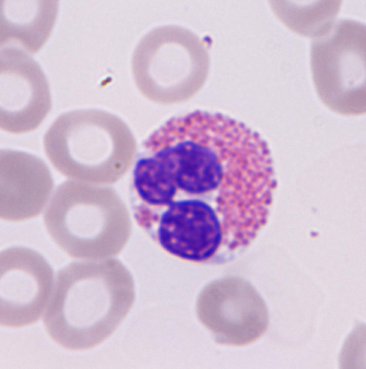Image: Peripheral blood film. An eosinophil.